Bone marrow aspirate smear.
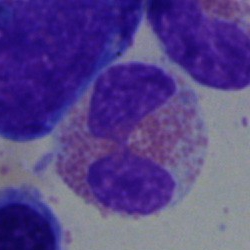Cell type — eosinophilic granulocyte.